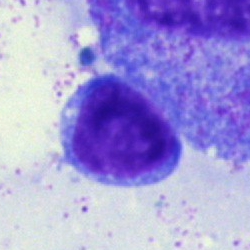
Bone marrow aspirate smear, cell at the center — lymphocyte.